Cropped around one cell · bone marrow smear — 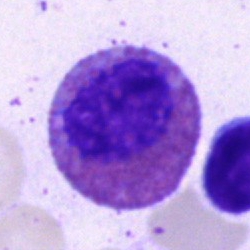

Q: What is the morphological classification of this cell?
A: Eosinophil.